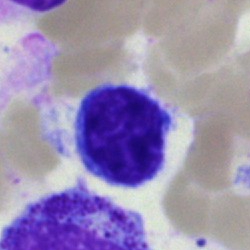 A lymphocyte on a bone marrow smear.